400×400 px. Peripheral blood film:
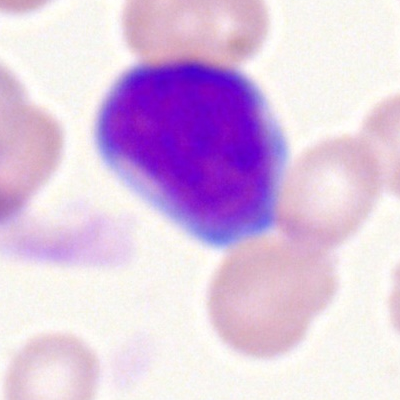 Myeloid blast.